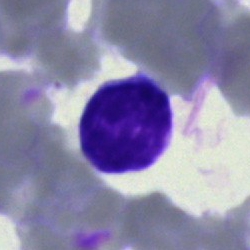
Specimen: bone marrow aspirate smear.
Cell: lymphocyte.
Lineage: lymphoid.